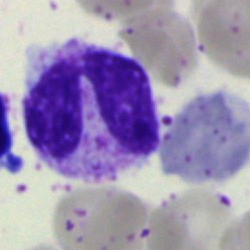The cell is neutrophil (segmented).